250×250. Field centered on one cell. Bone marrow aspirate smear — 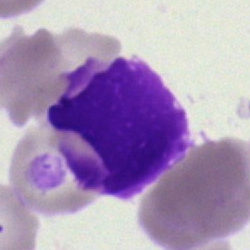

Artefact.